Bone marrow aspirate smear — 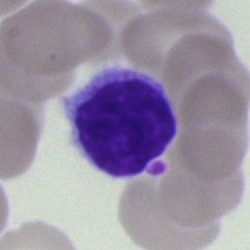
Morphology — lymphocyte.